Field centered on one cell. Bone marrow aspirate smear. 250×250 px
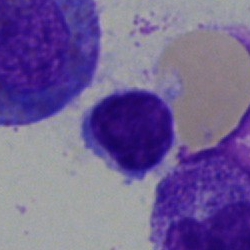Showing a lymphocyte.